Bone marrow aspirate smear · MGG-stained — 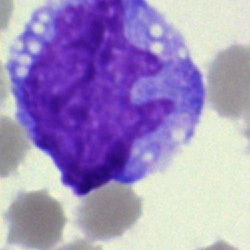

The morphological class is monocyte.